Brightfield microscopy, 40× oil immersion. Bone marrow aspirate smear
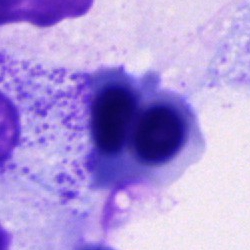

Cell type: nucleated red blood cell.